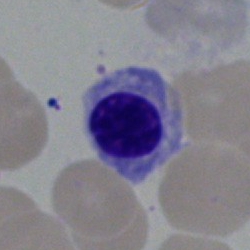
Specimen: bone marrow smear.
Morphological class: nucleated red blood cell.